Field centered on one cell · 250 by 250 pixels · bone marrow aspirate smear:
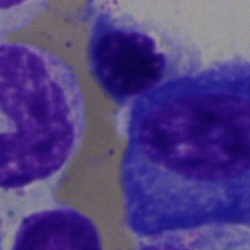

Morphology consistent with a plasmacyte.